Bone marrow aspirate smear · cropped around one cell · 250×250.
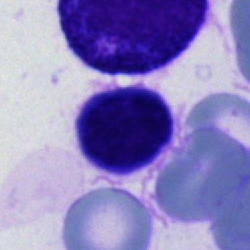
Cell — artifact.